Bone marrow smear. 40× objective, oil immersion. Image size 250×250
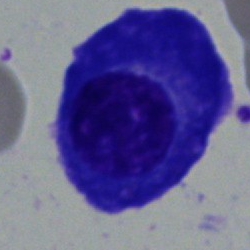
Q: Identify the cell.
A: A plasma cell.